Bone marrow aspirate smear: 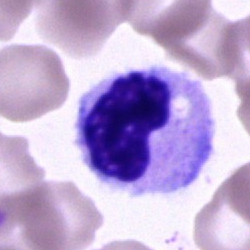

{"cell_type": "unidentifiable cell"}